Bone marrow aspirate smear: 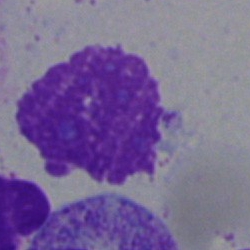 Morphology consistent with an artefact.